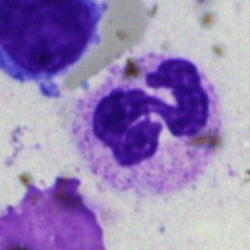 Specimen: bone marrow smear.
Cell: neutrophil (segmented).
Lineage: myeloid.